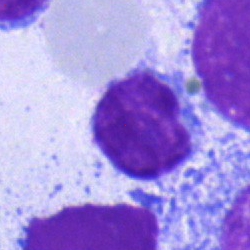A lymphocyte.